Bone marrow smear.
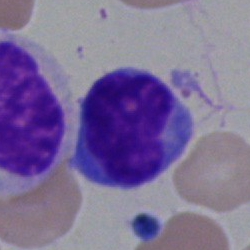Lymphocyte.